Field centered on one cell · bone marrow aspirate smear.
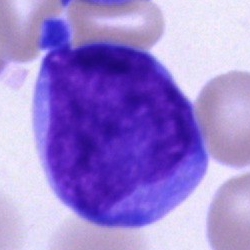 {"cell_type": "blast"}